Bone marrow aspirate smear
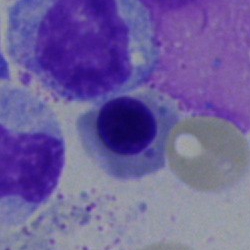Nucleated red blood cell.